Bone marrow smear · 250×250 px:
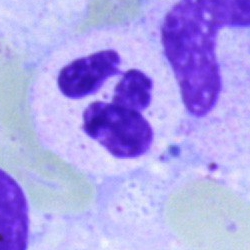 Cell at the center identified as a polymorphonuclear neutrophil.